Single-cell crop. Brightfield, 100× oil-immersion objective. Peripheral blood film: 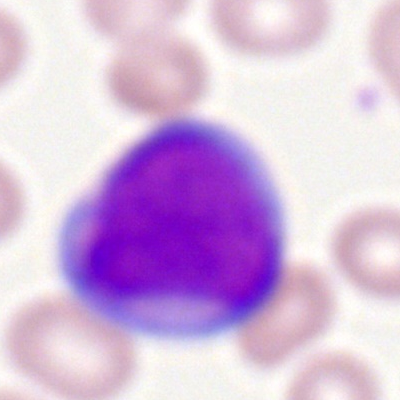

Morphological class: myeloblast.